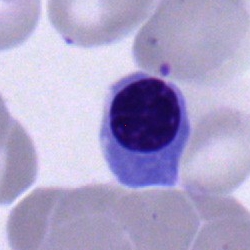This is a normoblast.